Bone marrow aspirate smear:
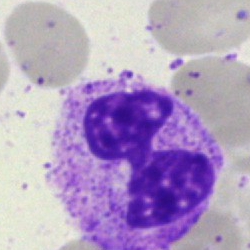Morphology → polymorphonuclear neutrophil.